Bone marrow smear.
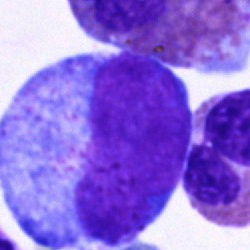

Progranulocyte.